Bone marrow smear · cell of interest centered in the field:
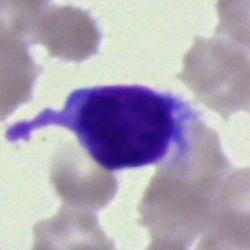Q: What is shown here?
A: Artifact.